Bone marrow aspirate smear
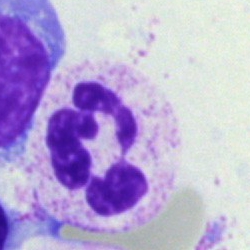

Showing a polymorphonuclear neutrophil.